Brightfield, 40× oil-immersion objective · bone marrow smear · cropped around one cell.
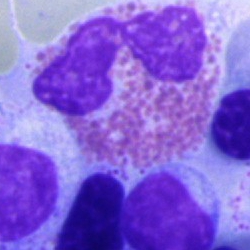

This is an eosinophilic granulocyte.